Bone marrow aspirate smear: 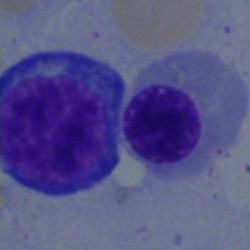
Morphology → nucleated red cell.